Bone marrow aspirate smear — 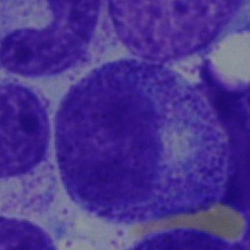

Morphology — myelocyte.